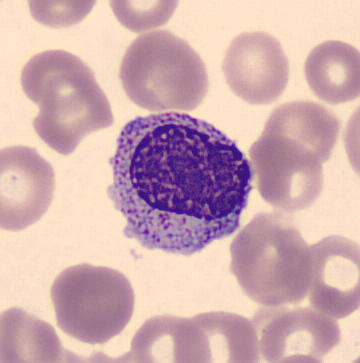

Morphological class = myelocyte.